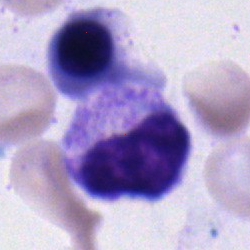Specimen: bone marrow aspirate smear.
Classification: metamyelocyte.